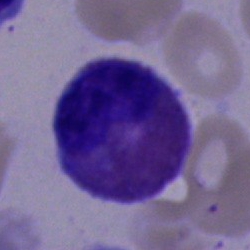 The morphological class is eosinophil.